Field centered on one cell; bone marrow smear; May-Grünwald-Giemsa/Pappenheim stain
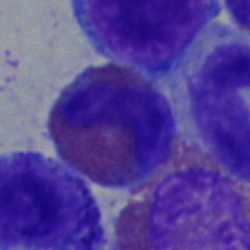 Morphological class — eosinophil.